Bone marrow smear. Pappenheim-stained:
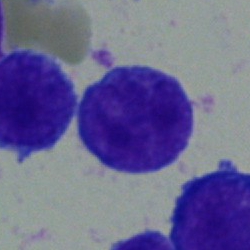
The cell shown is a blast.